Field centered on one cell · M8 digital microscope (Precipoint), 100× oil immersion · peripheral blood film: 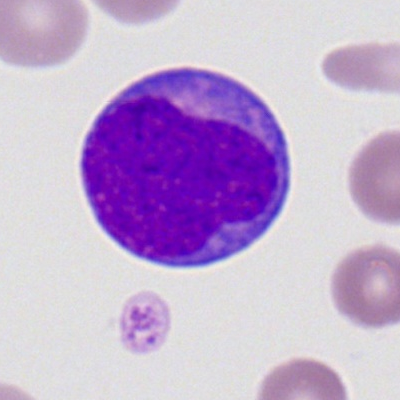
Q: What is the morphological classification of this cell?
A: This is a myeloid blast.